Bone marrow smear.
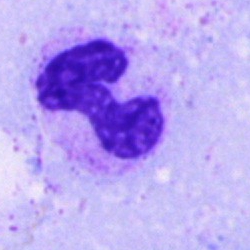

The cell type is polymorphonuclear neutrophil.